Bone marrow smear; field centered on one cell — 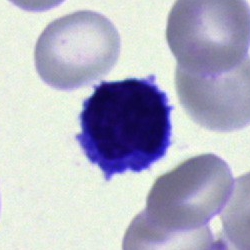The classification is lymphocyte.